Bone marrow smear. Single-cell crop.
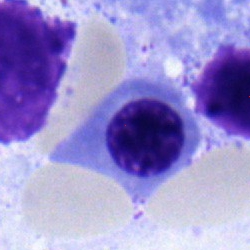Erythroblast.